Pappenheim-stained; bone marrow aspirate smear.
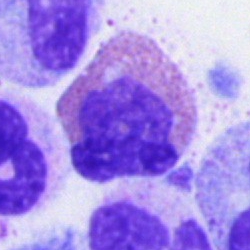
Morphological class = eosinophil.